Bone marrow aspirate smear:
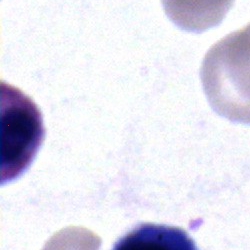Morphology consistent with an eosinophilic granulocyte.